Bone marrow aspirate smear · image size 250×250 — 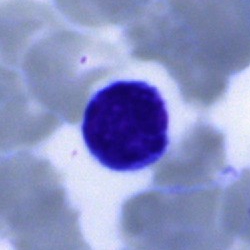

Morphology consistent with a lymphocyte.